Bone marrow aspirate smear; field centered on one cell:
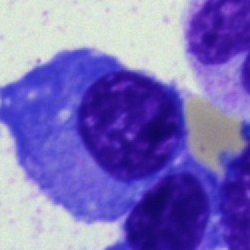
The cell shown is a plasmacyte.